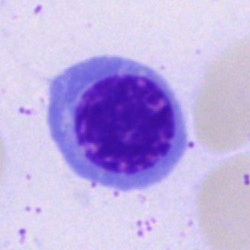Q: Identify the cell.
A: Normoblast.